Bone marrow aspirate smear
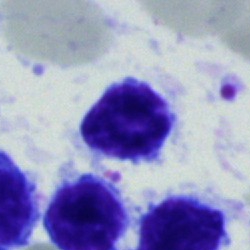Morphology consistent with a lymphocyte.